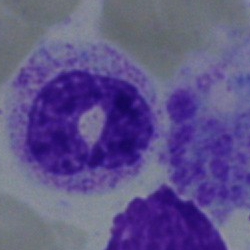 Q: What cell is this?
A: A stab cell.